Bone marrow aspirate smear · Pappenheim-stained
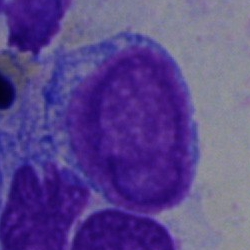
Blast cell.